40× oil immersion · bone marrow aspirate smear.
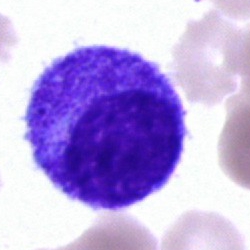 Specimen: bone marrow aspirate smear.
Morphological class: promyelocyte.
Lineage: myeloid.